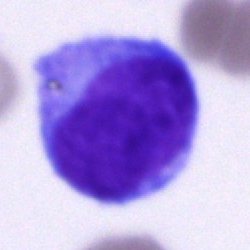Showing a blast cell.